Bone marrow aspirate smear; 40× objective, oil immersion:
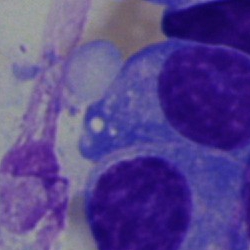

This is a plasmacyte.